Bone marrow aspirate smear.
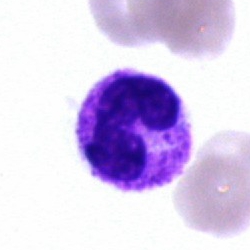

Q: What is the morphological classification of this cell?
A: Stab cell.